Bone marrow aspirate smear — 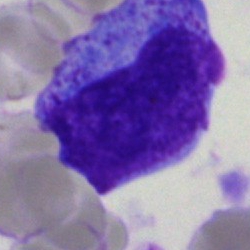Specimen: bone marrow smear.
Cell type: promyelocyte.